Bone marrow smear
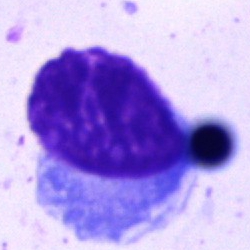
Cell type = plasma cell.